Bone marrow smear. MGG-stained.
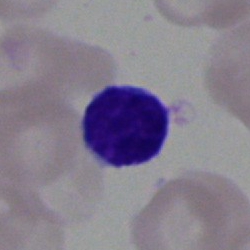

Morphological class — lymphocyte.